Bone marrow aspirate smear — 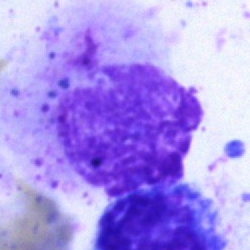

Showing an artifact.